Bone marrow aspirate smear: 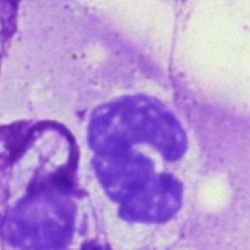 Cell — neutrophil (segmented).